Single-cell crop. Bone marrow aspirate smear — 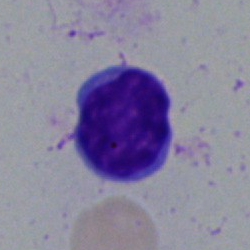 Q: Which cell type is shown here?
A: It is a lymphocyte.